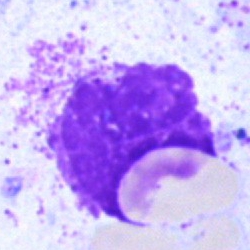The morphological class is artifact.